250 by 250 pixels · bone marrow aspirate smear:
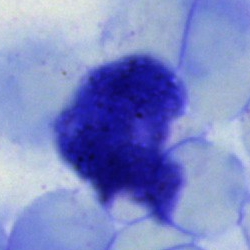Showing an unidentifiable cell.